250 by 250 pixels. Bone marrow smear
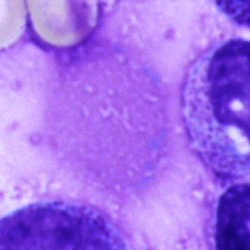
Artifact.